Bone marrow aspirate smear; 40× oil immersion.
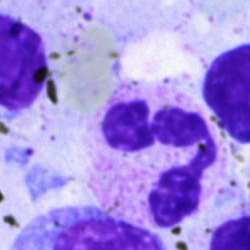

Cell at the center identified as a neutrophil (segmented).